Bone marrow aspirate smear
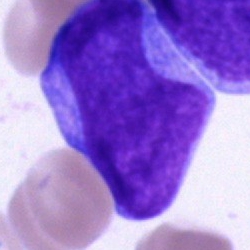 Q: What cell is this?
A: It is a blast.